Bone marrow aspirate smear: 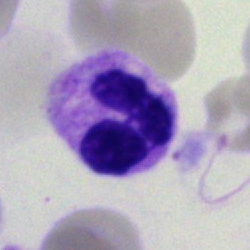
Impression — neutrophil (segmented).